400 by 400 pixels · Romanowsky stain · peripheral blood film
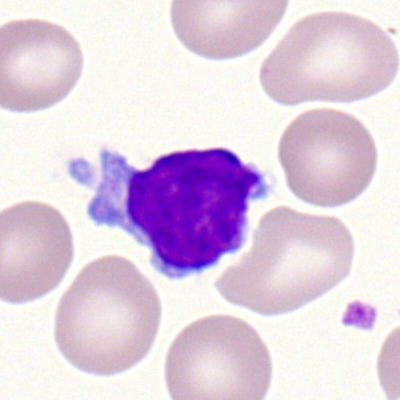
Morphology consistent with a lymphocyte.